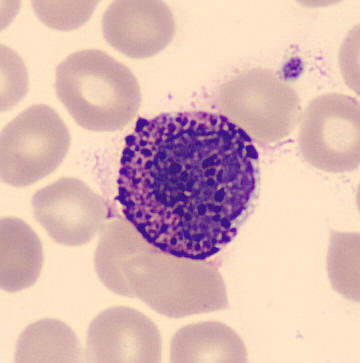Showing a basophil. Peripheral blood smear.